MGG-stained. Bone marrow smear. Single-cell crop:
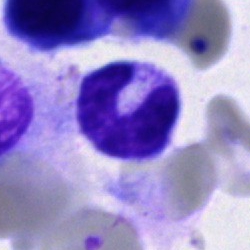 This is a band neutrophil.